Bone marrow smear:
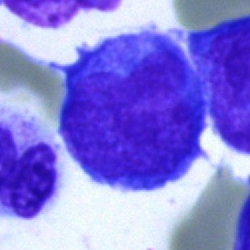Blast cell.